Bone marrow aspirate smear: 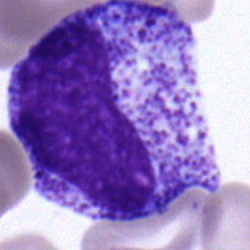

Morphology consistent with a myelocyte.